Bone marrow aspirate smear:
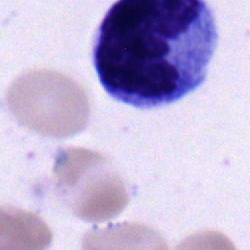Cell type: monocyte.